Brightfield, 40× oil-immersion objective; bone marrow smear; 250 by 250 pixels.
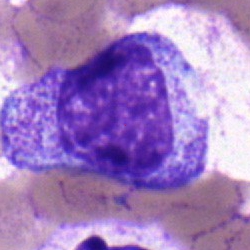 Q: What cell is this?
A: This is a myelocyte.